Bone marrow smear:
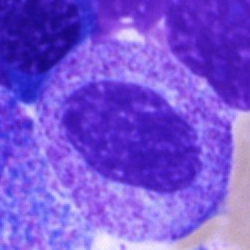 The morphological class is progranulocyte.